Bone marrow smear — 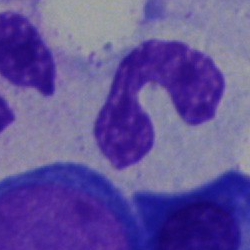

Specimen: bone marrow aspirate smear.
Morphological class: segmented neutrophil.
Lineage: myeloid.